MGG-stained; bone marrow smear.
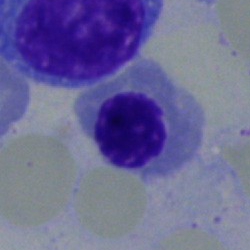This is a nucleated red cell.